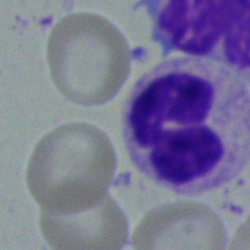

Cell — polymorphonuclear neutrophil.